Bone marrow smear.
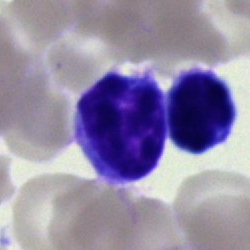 Q: What cell is this?
A: This is a lymphocyte.